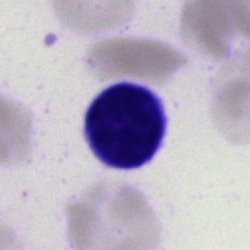 Lymphocyte.